Bone marrow smear: 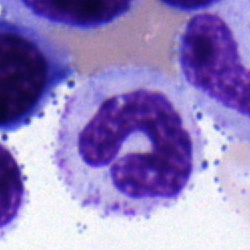The classification is band-form neutrophil.